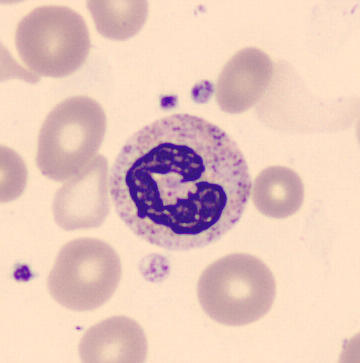

{"cell_type": "band neutrophil", "lineage": "myeloid"}